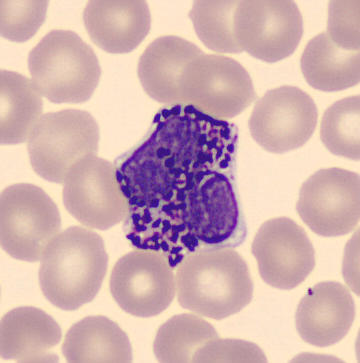
This is a basophilic granulocyte. Peripheral blood film. CellaVision DM96. Field centered on one cell.